Bone marrow smear
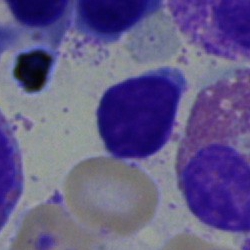 The cell shown is a lymphocyte.